Peripheral blood film
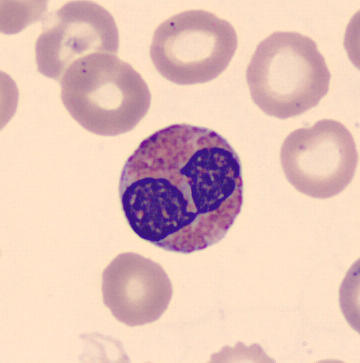An eosinophil.